Image size 250×250. Bone marrow aspirate smear. May-Grünwald-Giemsa/Pappenheim stain
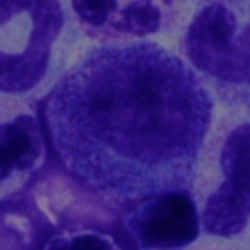
Specimen: bone marrow smear.
Classification: progranulocyte.
Lineage: myeloid.